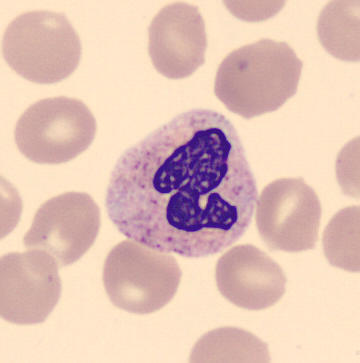 Morphological class = polymorphonuclear neutrophil.